Bone marrow aspirate smear
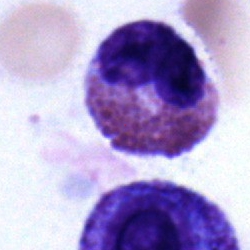 Cell type — eosinophilic granulocyte.